Bone marrow aspirate smear.
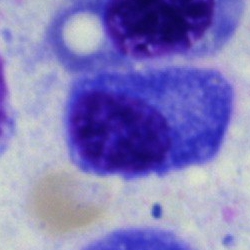The cell is plasma cell.